Bone marrow smear:
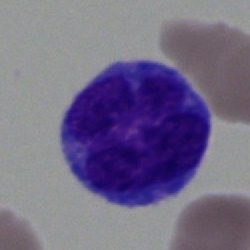 Morphology — monocyte.